Single-cell crop · bone marrow smear — 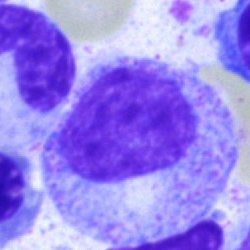 Cell — myelocyte.